Bone marrow aspirate smear:
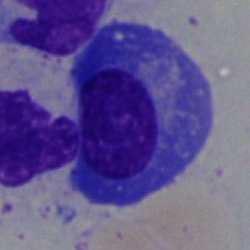
A plasma cell.